May-Grünwald-Giemsa stain · field centered on one cell · bone marrow smear: 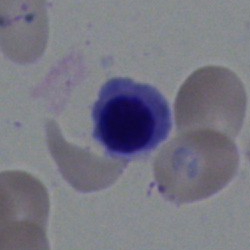
Cell — nucleated red blood cell.